Peripheral blood film; single-cell crop; Romanowsky-stained
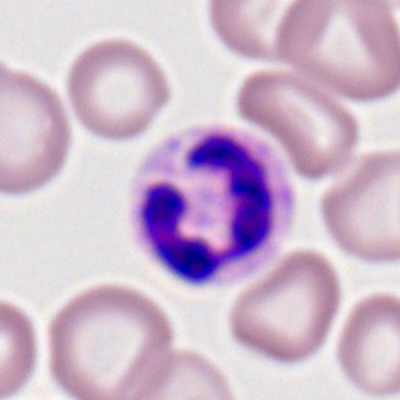 Specimen: peripheral blood film.
Cell type: polymorphonuclear neutrophil.
Lineage: myeloid.